Bone marrow smear.
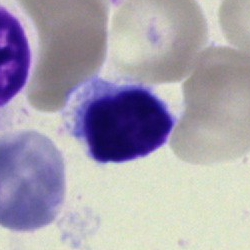Impression → lymphocyte.